250×250 px; 40× objective, oil immersion; bone marrow aspirate smear
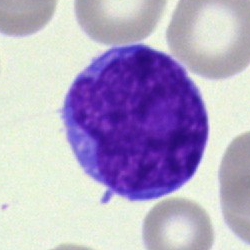 Specimen: bone marrow aspirate smear.
Cell type: blast.